MGG-stained. Bone marrow aspirate smear: 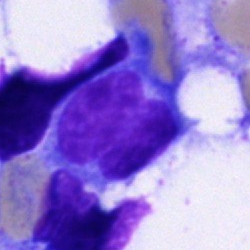
Morphology consistent with a blast cell.